Pappenheim-stained · bone marrow aspirate smear.
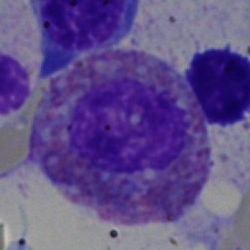
Cell — eosinophil.